Bone marrow aspirate smear — 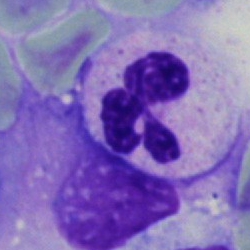 Impression → segmented neutrophil.